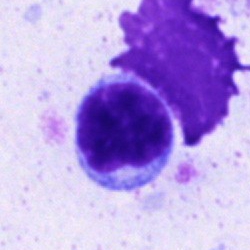 Morphology consistent with a lymphocyte.